Bone marrow aspirate smear; field centered on one cell — 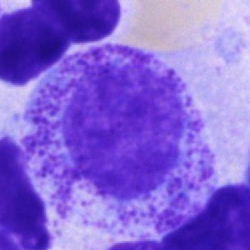

Showing a progranulocyte.